Bone marrow aspirate smear.
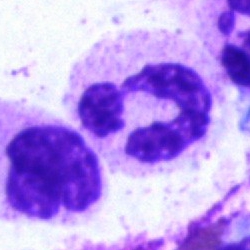Morphological class = neutrophil (segmented).